Peripheral blood film: 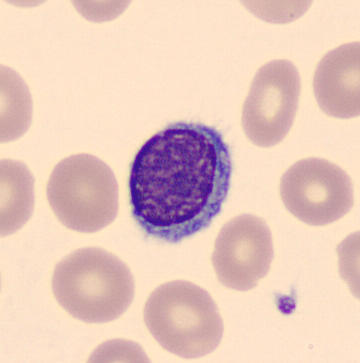Impression — lymphocyte.